Single-cell crop. Bone marrow aspirate smear — 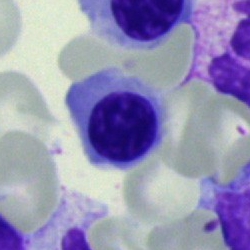Q: What is shown here?
A: Normoblast.